40× oil immersion. Bone marrow aspirate smear:
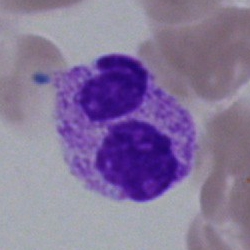
{"cell_type": "neutrophil (segmented)", "lineage": "myeloid"}